Bone marrow aspirate smear. Pappenheim-stained. Brightfield, 40× oil-immersion objective
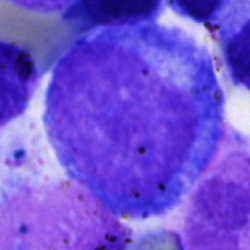Specimen: bone marrow aspirate smear.
Classification: promyelocyte.
Lineage: myeloid.